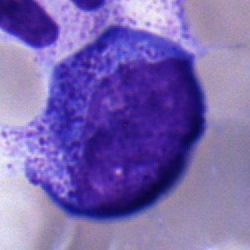

Cell type = progranulocyte.